Bone marrow smear: 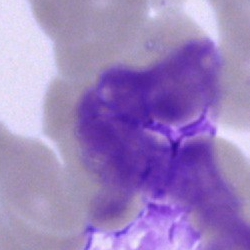 Q: What is shown here?
A: Artefact.